Bone marrow aspirate smear; brightfield microscopy, 40× oil immersion — 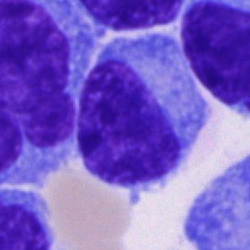Specimen: bone marrow smear.
Classification: plasmacyte.
Lineage: lymphoid.